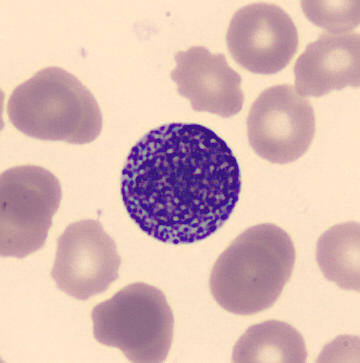 Q: What is shown here?
A: Promyelocyte. Preparation: Single-cell crop. Peripheral blood film. May-Grünwald-Giemsa-stained.